Bone marrow aspirate smear · May-Grünwald-Giemsa stain.
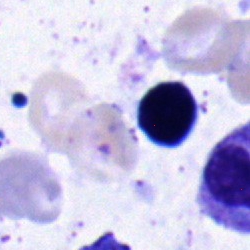

Morphological class = lymphocyte.